Bone marrow aspirate smear:
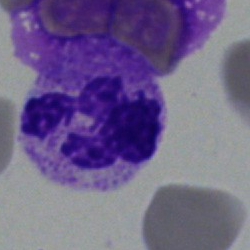 Cell at the center identified as a polymorphonuclear neutrophil.